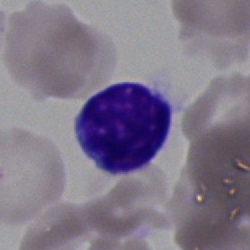

The cell shown is a lymphocyte.